Bone marrow smear.
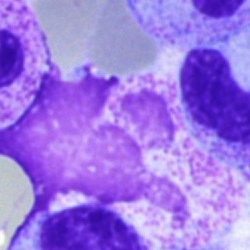Artifact.